Bone marrow smear: 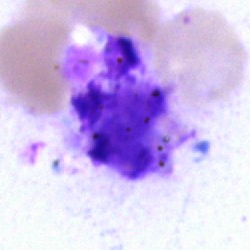 The cell type is artifact.